Bone marrow smear
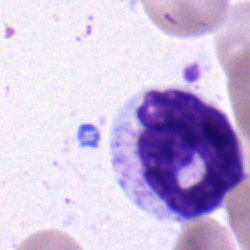
Showing a segmented neutrophil.